Bone marrow aspirate smear: 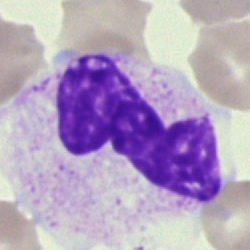

Band neutrophil.